Bone marrow smear
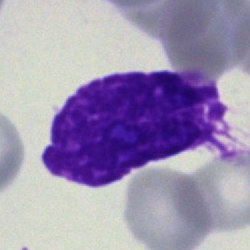 Cell — artefact.